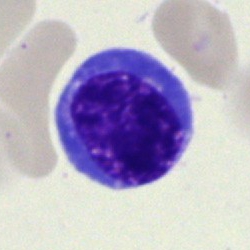 Single-cell crop from a bone marrow smear: normoblast.